Bone marrow smear.
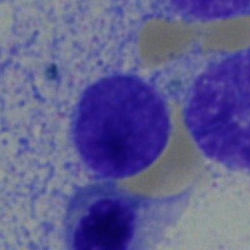The cell is lymphocyte.